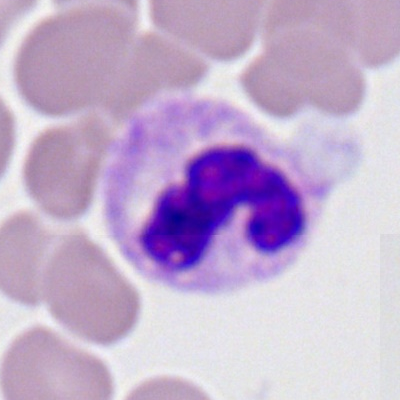The classification is segmented neutrophil.